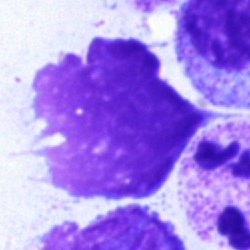Specimen: bone marrow aspirate smear.
Classification: artifact.